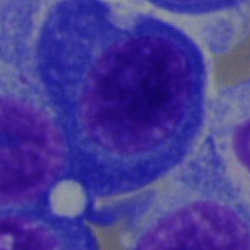Plasmacyte.